Bone marrow smear: 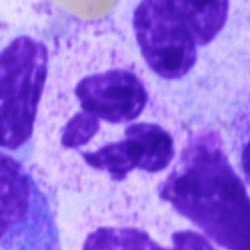
{"cell_type": "polymorphonuclear neutrophil"}